Bone marrow aspirate smear:
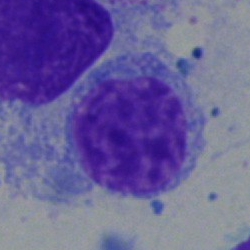The classification is lymphocyte.